Cropped around one cell; May-Grünwald-Giemsa/Pappenheim stain; bone marrow smear: 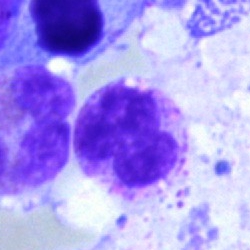Cell — polymorphonuclear neutrophil.